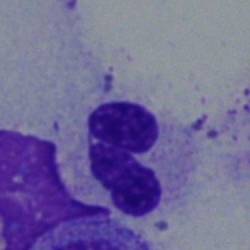
Showing a segmented neutrophil.